Bone marrow aspirate smear
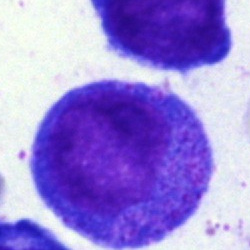 Showing a progranulocyte.